Bone marrow smear.
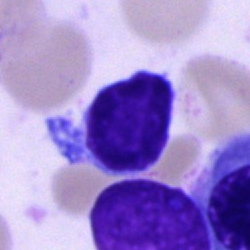
Classification: lymphocyte.